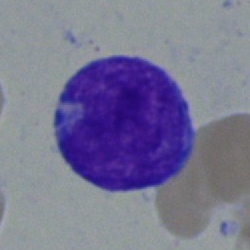

The cell shown is a blast.